Bone marrow smear — 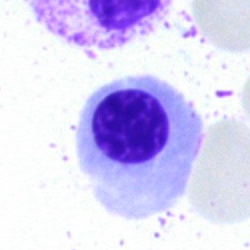

Specimen: bone marrow smear.
Cell: normoblast.
Lineage: erythroid.